Bone marrow aspirate smear
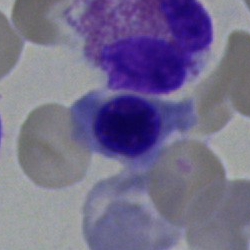Q: Identify the cell.
A: This is a nucleated red cell.